May-Grünwald-Giemsa/Pappenheim stain; bone marrow aspirate smear; 250×250 — 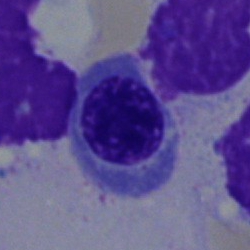
Q: What cell is this?
A: This is an erythroblast.